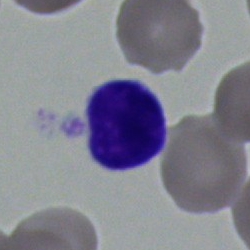
Cell — lymphocyte.